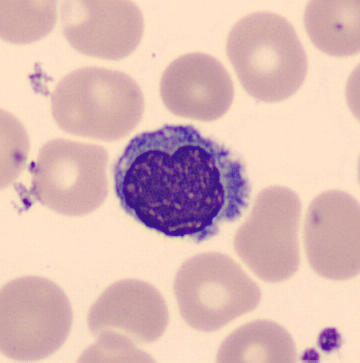 Specimen: peripheral blood film.
Cell type: lymphocyte.
Lineage: lymphoid.